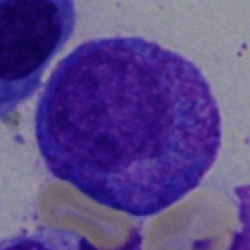

Q: What is the morphological classification of this cell?
A: This is a promyelocyte.